Bone marrow smear. Field centered on one cell.
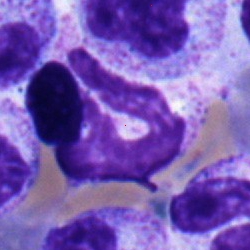
Classification = segmented neutrophil.